Bone marrow aspirate smear.
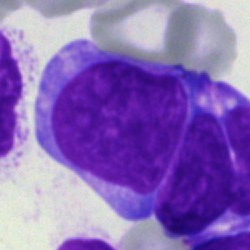
The morphological class is blast.